Brightfield microscopy, 40× oil immersion · bone marrow aspirate smear:
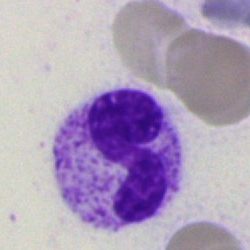Classification: segmented neutrophil.